Bone marrow smear — 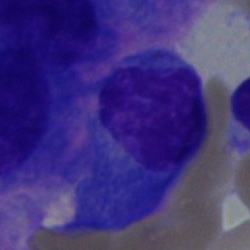

Plasma cell.